Bone marrow aspirate smear: 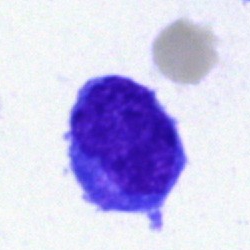
The cell type is lymphocyte.